Bone marrow aspirate smear.
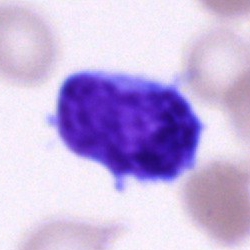Cell: blast.